Bone marrow smear:
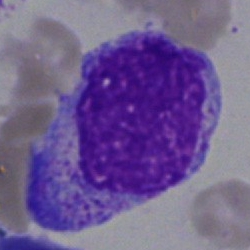
Cell type = progranulocyte.